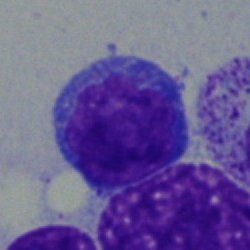 Specimen: bone marrow smear.
Cell: blast.